Image size 250×250. Bone marrow aspirate smear: 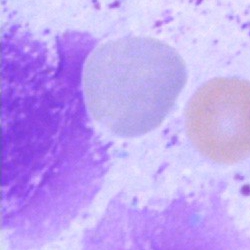
The cell type is artefact.